Bone marrow smear · Pappenheim-stained · field centered on one cell: 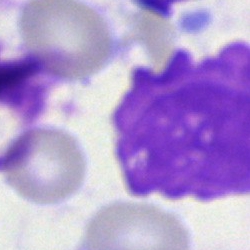 Q: What is shown here?
A: It is an artifact.